Bone marrow aspirate smear:
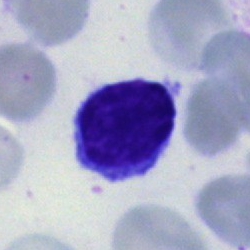

Morphology consistent with a lymphocyte.